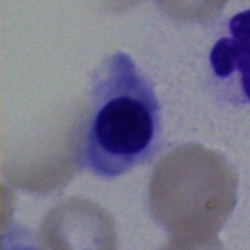 Morphological class = erythroblast.